Bone marrow smear. May-Grünwald-Giemsa stain. 250 by 250 pixels
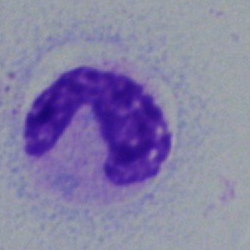The cell is stab cell.